Bone marrow aspirate smear. May-Grünwald-Giemsa stain: 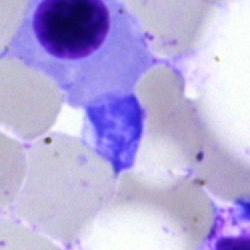

Specimen: bone marrow smear.
Classification: artifact.